Bone marrow aspirate smear. May-Grünwald-Giemsa/Pappenheim stain. Single-cell crop
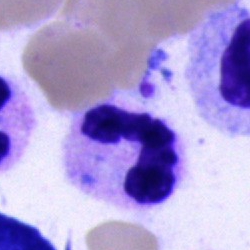

Cell type = neutrophil (segmented).